Bone marrow aspirate smear — 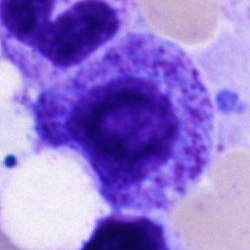

Morphological class: progranulocyte.